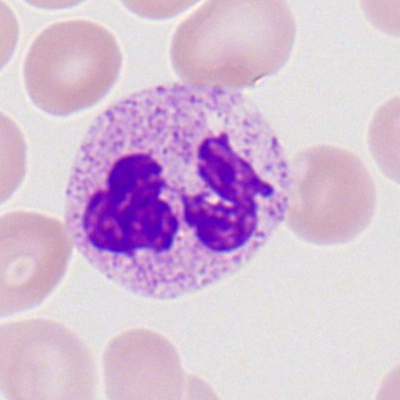
Peripheral blood film, cell at the center — polymorphonuclear neutrophil.